Bone marrow smear:
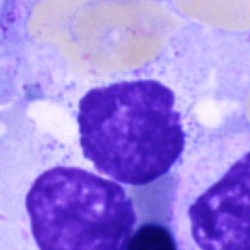

Classification — artifact.